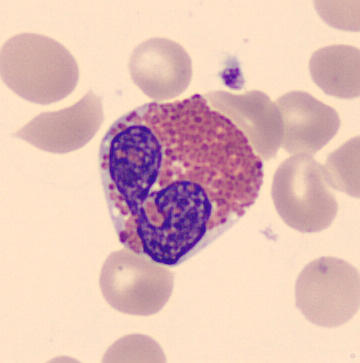Peripheral blood film. 360×363 px.

Morphology → eosinophil.